250 by 250 pixels; bone marrow smear
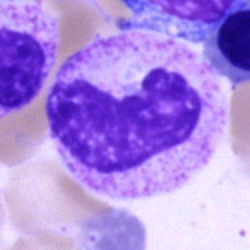Cell at the center identified as a band neutrophil.